Bone marrow aspirate smear.
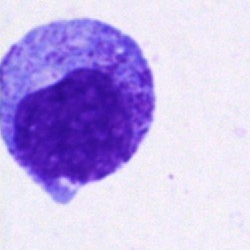
Q: What is the morphological classification of this cell?
A: It is a progranulocyte.